Bone marrow aspirate smear:
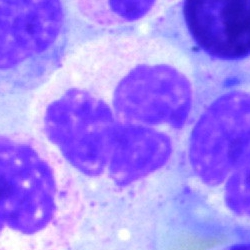
Cell type = segmented neutrophil.